Bone marrow aspirate smear — 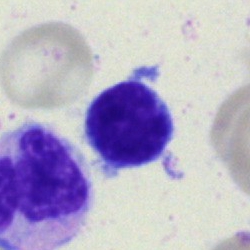
Showing a lymphocyte.